Brightfield microscopy, 40× oil immersion. Bone marrow smear.
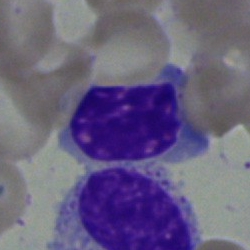 Impression → normoblast.